Pappenheim-stained; bone marrow aspirate smear — 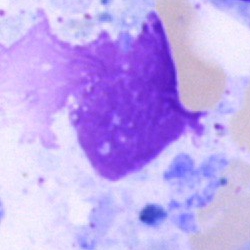 Morphology → artifact.